Single-cell crop. Bone marrow aspirate smear: 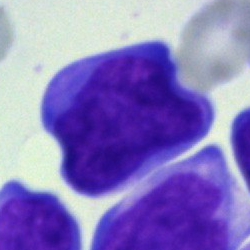
{"cell_type": "blast cell"}